Bone marrow smear:
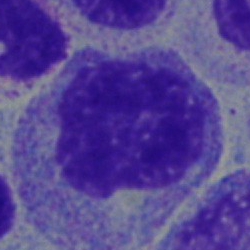 Morphology consistent with a myelocyte.